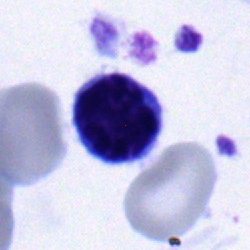A lymphocyte.